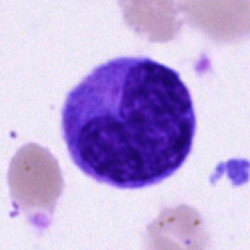

Q: Identify the cell.
A: A monocyte.